Bone marrow aspirate smear: 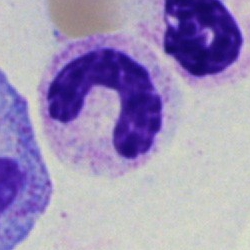

Impression → stab cell.